Bone marrow smear — 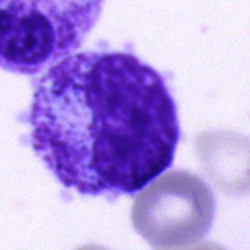

The cell shown is a myelocyte.